MGG-stained · brightfield, 40× oil-immersion objective · bone marrow smear — 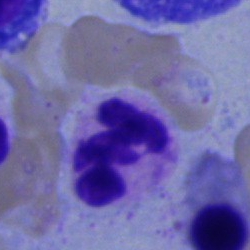

Q: What cell is this?
A: Polymorphonuclear neutrophil.